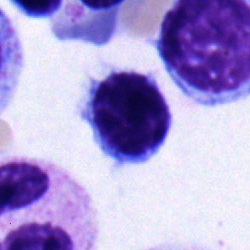Classification = lymphocyte.